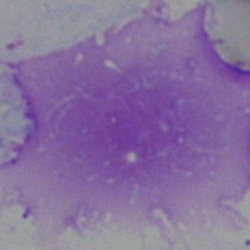Bone marrow smear showing an artifact.